Bone marrow aspirate smear; brightfield, 40× oil-immersion objective — 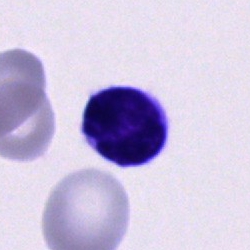 An unidentifiable cell.